Peripheral blood film. 400×400 px. Cropped around one cell: 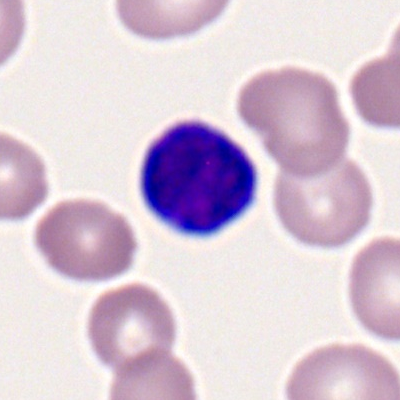
Specimen: peripheral blood smear.
Cell: typical lymphocyte.